40× objective, oil immersion. Bone marrow aspirate smear. 250×250 px: 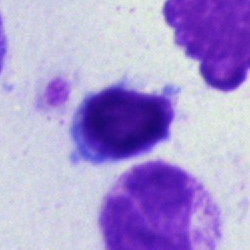 The cell is lymphocyte.